Bone marrow smear:
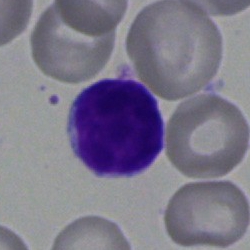Q: What is the morphological classification of this cell?
A: It is a lymphocyte.